Bone marrow smear; May-Grünwald-Giemsa stain: 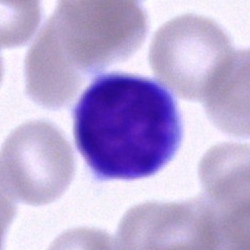 Cell at the center identified as a lymphocyte.